Bone marrow aspirate smear: 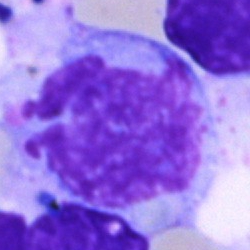

Morphological class — artefact.